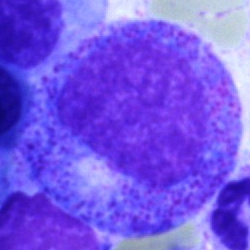

Q: What is shown here?
A: A myelocyte.